Bone marrow smear.
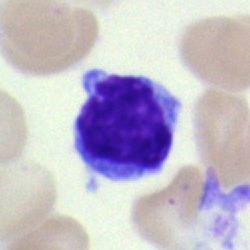
Q: What cell is this?
A: This is a lymphocyte.